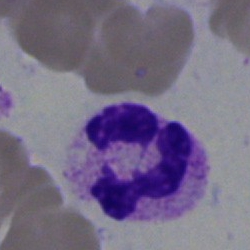

Morphology — polymorphonuclear neutrophil.